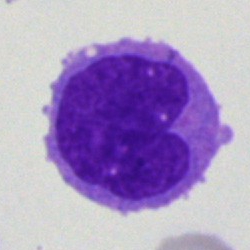Blast cell.